40× objective, oil immersion · bone marrow aspirate smear · Pappenheim-stained.
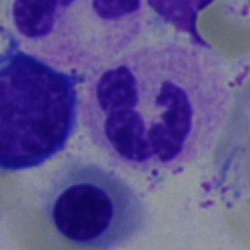Morphological class: segmented neutrophil.